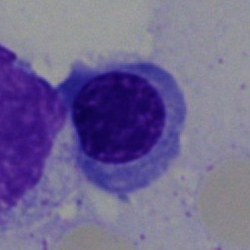 Bone marrow aspirate smear, cell at the center — normoblast.